Bone marrow smear; brightfield microscopy, 40× oil immersion
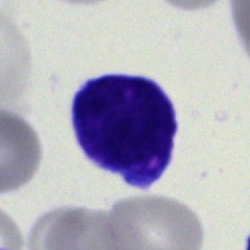This is a blast cell.